M8 digital microscope (Precipoint), 100× oil immersion · 400 by 400 pixels · peripheral blood smear — 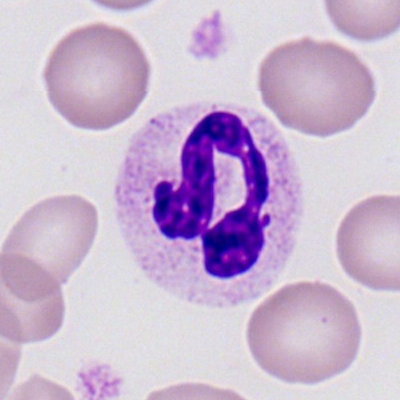

Q: What is shown here?
A: A polymorphonuclear neutrophil.